Romanowsky stain · peripheral blood smear · cell of interest centered in the field — 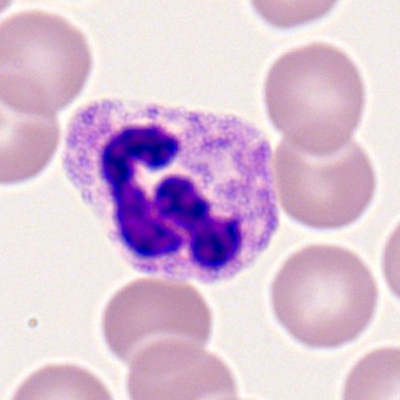 Impression — neutrophil (segmented).